Bone marrow aspirate smear · MGG-stained.
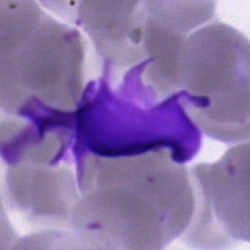
Morphology → artefact.